Bone marrow aspirate smear. Brightfield microscopy, 40× oil immersion — 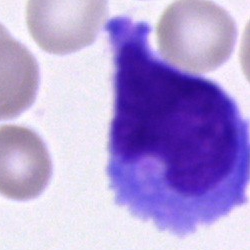

Morphological class = unidentifiable cell.